Bone marrow aspirate smear:
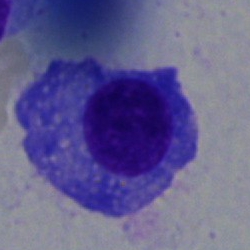
Classification = plasma cell.